Bone marrow smear:
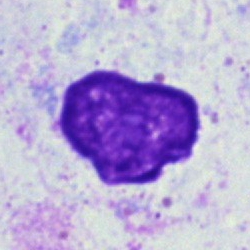

Specimen: bone marrow smear.
Morphological class: artefact.